Bone marrow aspirate smear: 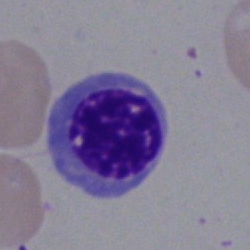{"cell_type": "erythroblast", "lineage": "erythroid"}